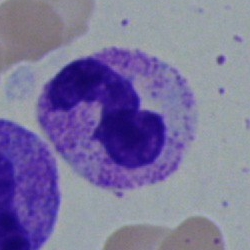

Morphological class: band neutrophil.